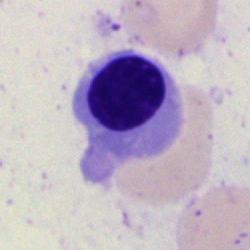
Q: What cell is this?
A: This is a nucleated red cell.